Bone marrow aspirate smear · 250 by 250 pixels — 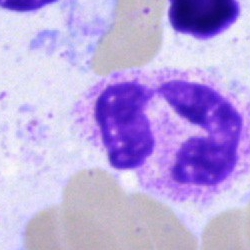
Q: What type of cell is this?
A: It is a polymorphonuclear neutrophil.